Bone marrow aspirate smear:
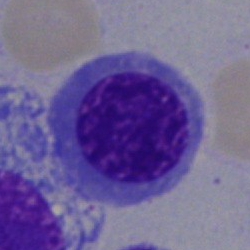

Q: What is the morphological classification of this cell?
A: It is an erythroblast.